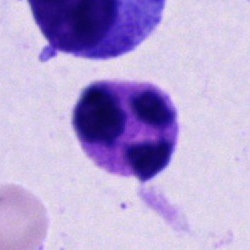
Cell: segmented neutrophil.